Bone marrow aspirate smear · 250×250 px · 40× oil immersion — 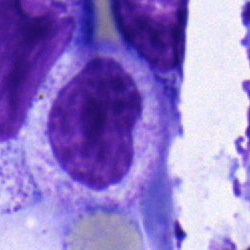

Specimen: bone marrow aspirate smear.
Classification: metamyelocyte.
Lineage: myeloid.